Field centered on one cell · peripheral blood smear · 400 by 400 pixels — 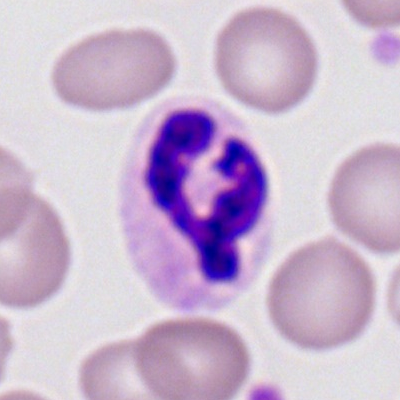Cell at the center identified as a neutrophil (segmented).